Bone marrow smear
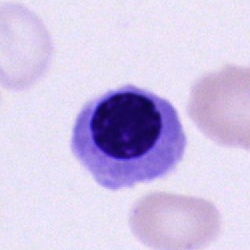Morphological class = normoblast.